Bone marrow smear: 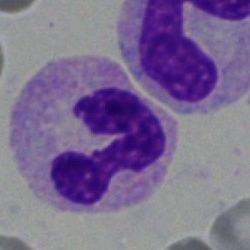 The cell is neutrophil (segmented).